Bone marrow aspirate smear: 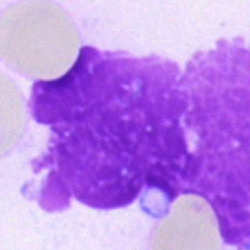Artifact.